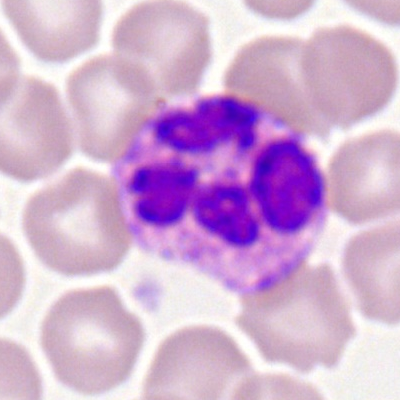
Q: Which cell type is shown here?
A: Basophil.